Bone marrow smear; brightfield, 40× oil-immersion objective; 250 by 250 pixels — 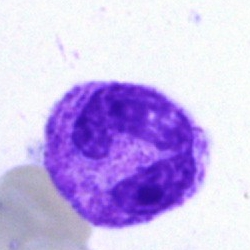Cell at the center identified as a segmented neutrophil.